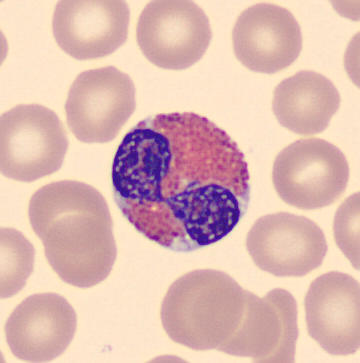
This is an eosinophilic granulocyte.

Acquisition: Peripheral blood film.